May-Grünwald-Giemsa/Pappenheim stain; bone marrow smear; 250×250 px
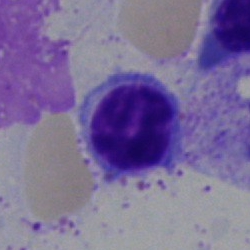 Cell at the center identified as a lymphocyte.